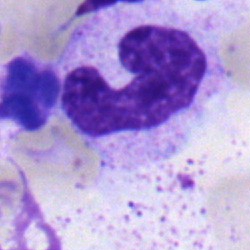 Bone marrow smear showing a stab cell.